Field centered on one cell; bone marrow aspirate smear; MGG-stained.
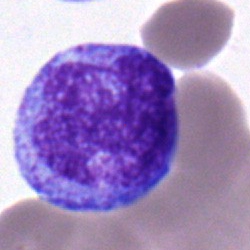 Q: Identify the cell.
A: It is a promyelocyte.